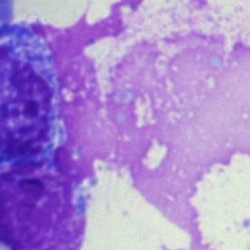Bone marrow aspirate smear, cell at the center — artefact.